Peripheral blood film; field centered on one cell; Romanowsky-type stain — 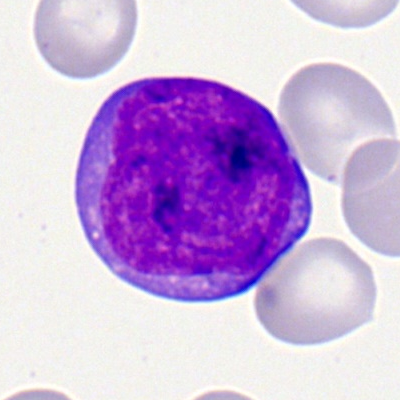
Q: What cell is this?
A: This is a myeloblast.